May-Grünwald-Giemsa/Pappenheim stain; bone marrow smear; 250 by 250 pixels: 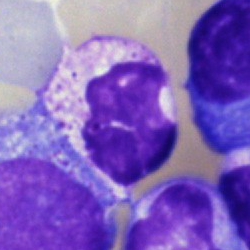
Neutrophil (segmented).